Bone marrow smear. 40× objective, oil immersion. Field centered on one cell:
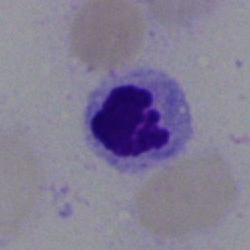

The morphological class is normoblast.